Bone marrow aspirate smear: 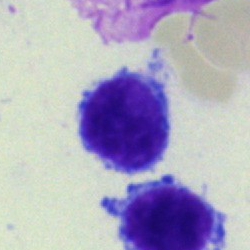A lymphocyte.